Peripheral blood smear.
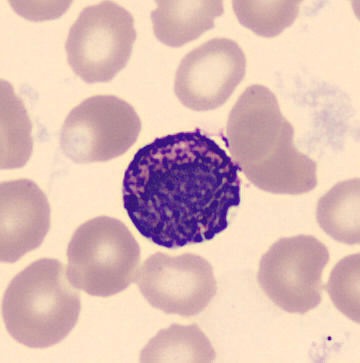Q: What cell is this?
A: Basophil.